Bone marrow smear: 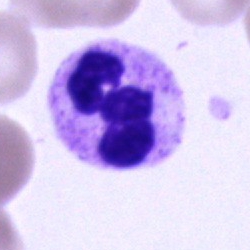Cell type: polymorphonuclear neutrophil.